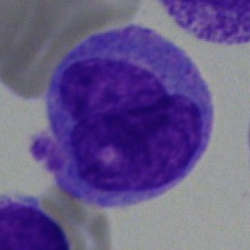Q: What is the morphological classification of this cell?
A: This is a monocyte.